Cropped around one cell. Brightfield microscopy, 40× oil immersion. Bone marrow aspirate smear — 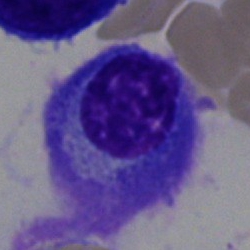
Plasmacyte.